40× objective, oil immersion; MGG-stained; bone marrow aspirate smear: 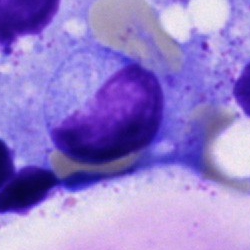

Morphology → lymphocyte.